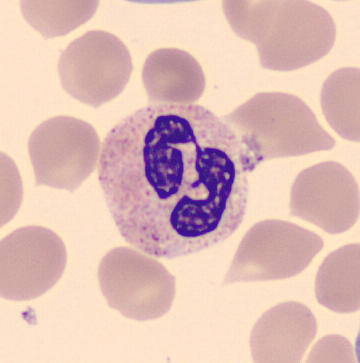

Cell at the center identified as a neutrophil (segmented).
Peripheral blood smear.